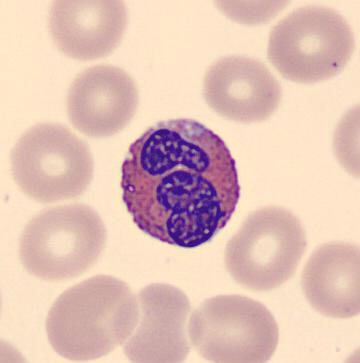{"cell_type": "eosinophilic granulocyte"}